Bone marrow aspirate smear:
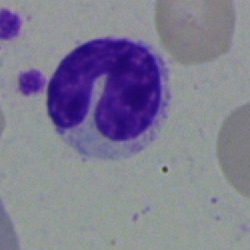Showing a stab cell.